Bone marrow smear · 250×250.
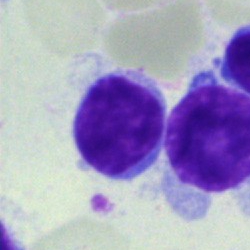

Q: Which cell type is shown here?
A: A lymphocyte.